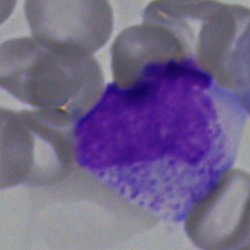 Specimen: bone marrow aspirate smear.
Cell: myelocyte.